Pappenheim-stained. Bone marrow aspirate smear — 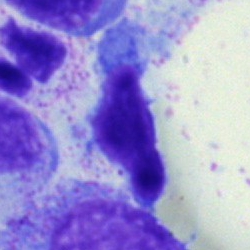 Showing a lymphocyte.